Bone marrow smear. May-Grünwald-Giemsa stain:
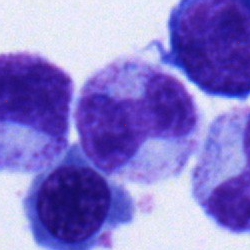 Morphology → metamyelocyte.